Bone marrow aspirate smear: 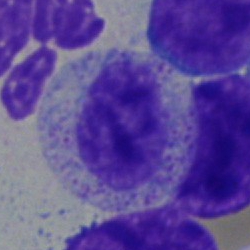 Specimen: bone marrow smear.
Classification: myelocyte.
Lineage: myeloid.